Bone marrow aspirate smear.
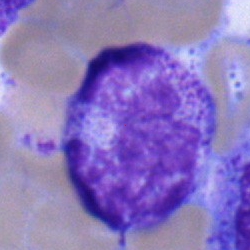Cell type — band neutrophil.